Bone marrow aspirate smear; 40× objective, oil immersion — 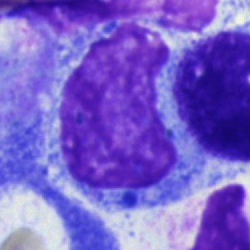
The morphological class is unidentifiable cell.